Bone marrow aspirate smear.
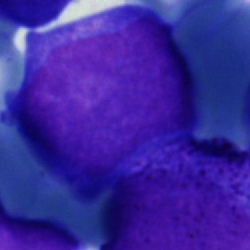Blast cell.